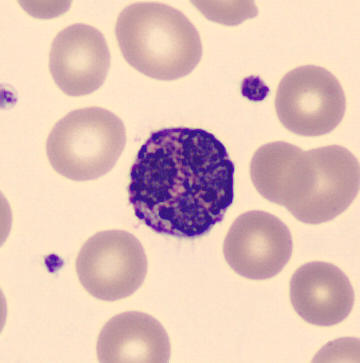 Identified as a basophilic granulocyte. Image: Peripheral blood film; cell of interest centered in the field.